Peripheral blood film:
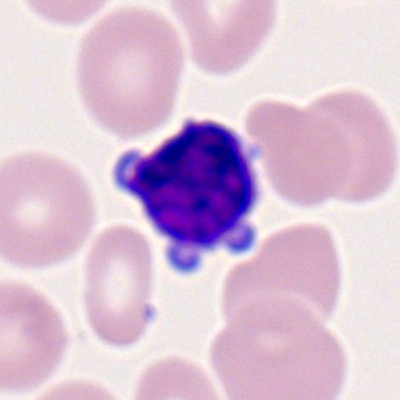

Classification — typical lymphocyte.